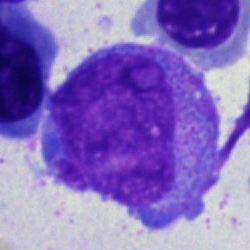
Bone marrow smear showing a blast.